Bone marrow smear:
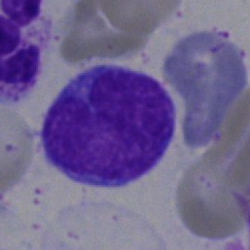

The cell shown is a lymphocyte.